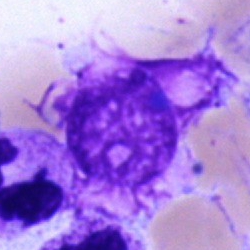 Showing an artifact.